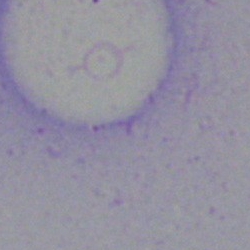

Showing an artifact.